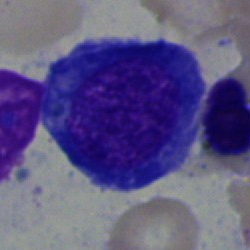

The cell shown is a normoblast.